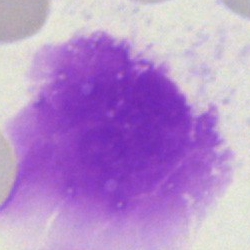

Single-cell crop from a bone marrow smear: artifact.